Bone marrow aspirate smear. MGG-stained
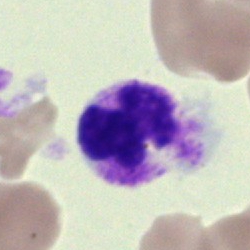 Q: Which cell type is shown here?
A: A segmented neutrophil.